Bone marrow smear
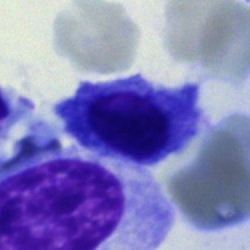Showing a nucleated red blood cell.